Bone marrow smear. May-Grünwald-Giemsa stain. Image size 250×250: 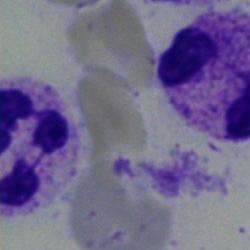{"cell_type": "neutrophil (segmented)", "lineage": "myeloid"}